Image size 250×250 · bone marrow aspirate smear: 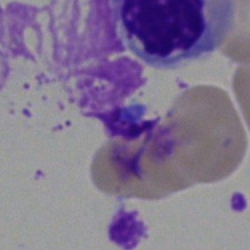Morphology — artifact.